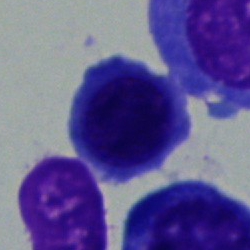 This is a nucleated red cell.